Bone marrow aspirate smear: 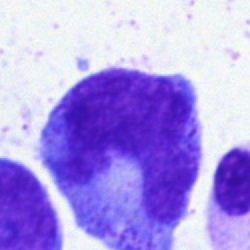Q: What type of cell is this?
A: A monocyte.